Bone marrow smear: 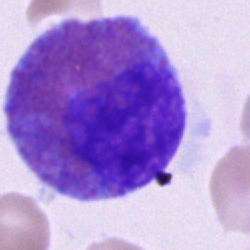
Eosinophilic granulocyte.